Bone marrow aspirate smear.
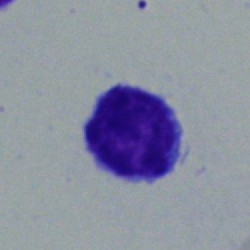 Morphological class — lymphocyte.